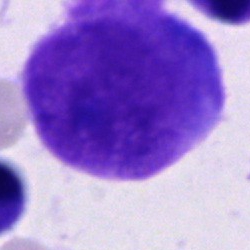

The cell is unidentifiable cell.